Bone marrow aspirate smear:
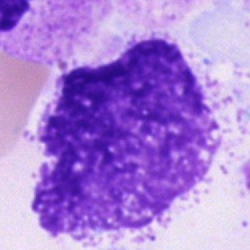 Morphology consistent with an artefact.